Bone marrow smear — 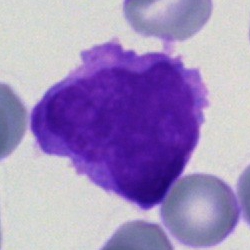
Morphology consistent with a blast.